Brightfield microscopy, 40× oil immersion; bone marrow aspirate smear
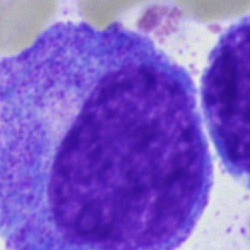
Impression — promyelocyte.